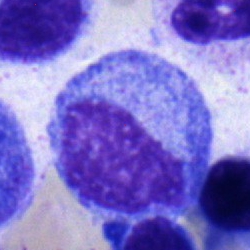 Morphology consistent with a progranulocyte.